Bone marrow aspirate smear — 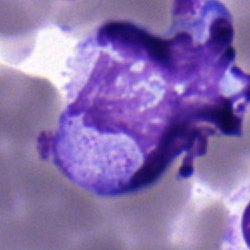 The cell type is monocyte.